Peripheral blood smear: 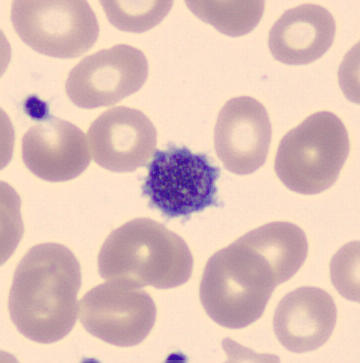

Q: What is shown here?
A: Thrombocyte.